Bone marrow aspirate smear
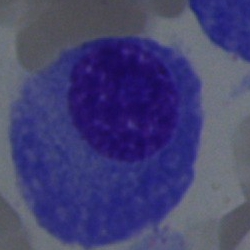
Q: What is shown here?
A: This is a plasmacyte.